Cell of interest centered in the field · bone marrow aspirate smear
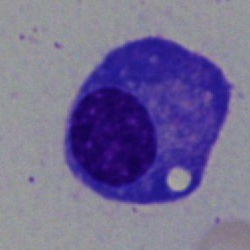 Morphological class: plasma cell.